250 by 250 pixels · bone marrow smear · brightfield microscopy, 40× oil immersion
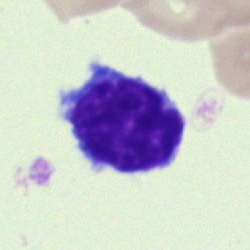This is a lymphocyte.